Bone marrow smear
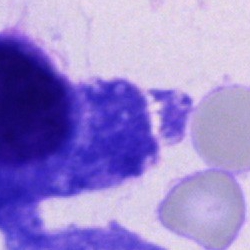
Impression — other cell type.